Bone marrow aspirate smear
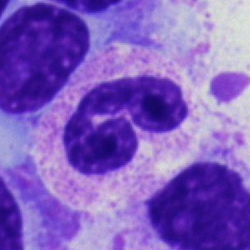
Segmented neutrophil.